Bone marrow smear; 250×250.
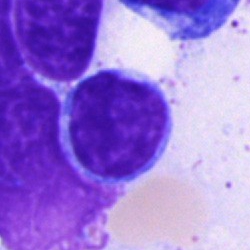Morphology → lymphocyte.